Bone marrow aspirate smear. 250 by 250 pixels:
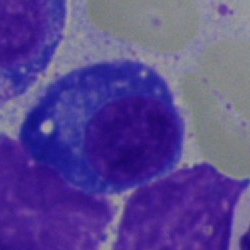
Plasma cell.